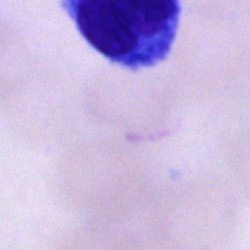Q: Identify the cell.
A: This is an unidentifiable cell.